Bone marrow aspirate smear — 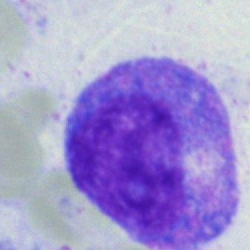 Specimen: bone marrow smear.
Cell: progranulocyte.
Lineage: myeloid.